Bone marrow smear: 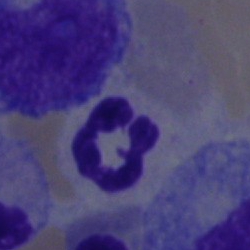
Morphology — polymorphonuclear neutrophil.